Bone marrow smear — 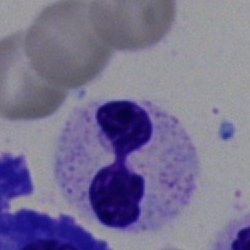

The cell is segmented neutrophil.